Bone marrow smear
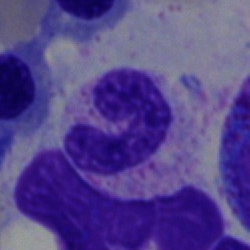The classification is polymorphonuclear neutrophil.